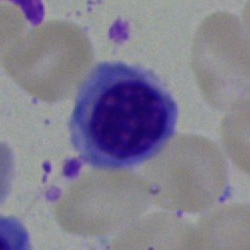

Cell type = nucleated red blood cell.